Brightfield, 40× oil-immersion objective · bone marrow aspirate smear · image size 250×250:
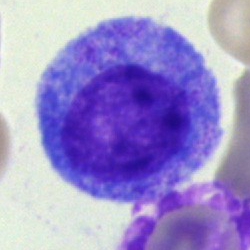Promyelocyte.